Bone marrow aspirate smear:
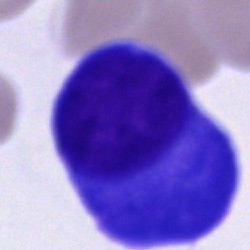

Q: What type of cell is this?
A: It is a plasmacyte.